Bone marrow smear. Field centered on one cell. 250×250 px.
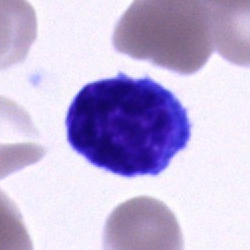A blast cell.